Bone marrow aspirate smear · single-cell crop: 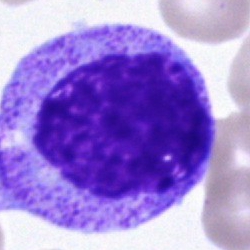Morphology → myelocyte.